Single-cell crop; bone marrow smear — 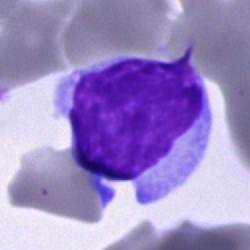
Q: What type of cell is this?
A: It is a lymphocyte.